Bone marrow smear: 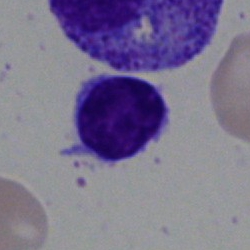 The classification is lymphocyte.